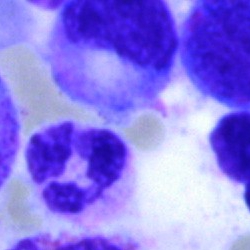 Q: What cell is this?
A: This is a neutrophil (segmented).